Pappenheim-stained · 250×250 · bone marrow aspirate smear:
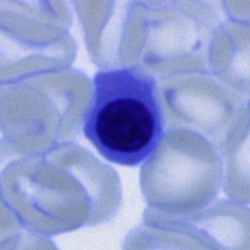
The cell shown is a normoblast.